Bone marrow aspirate smear. Pappenheim-stained — 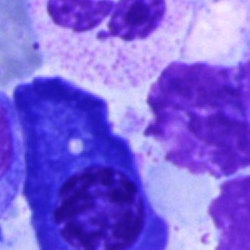
Specimen: bone marrow smear.
Morphological class: plasmacyte.
Lineage: lymphoid.